Brightfield microscopy, 40× oil immersion · May-Grünwald-Giemsa stain · bone marrow smear: 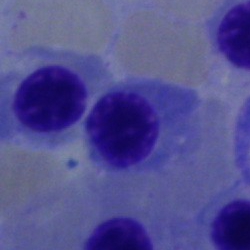

A nucleated red blood cell.